Bone marrow smear. Brightfield, 40× oil-immersion objective.
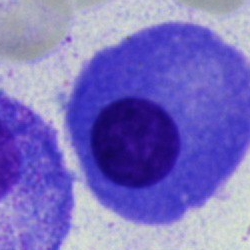

Morphology consistent with a plasmacyte.